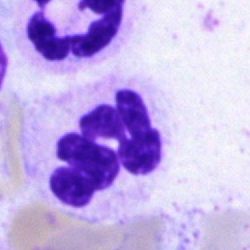

Morphology consistent with a neutrophil (segmented).